Field centered on one cell · bone marrow smear
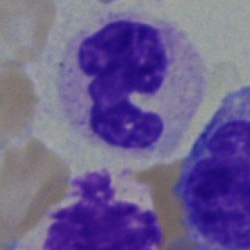
Impression → band neutrophil.